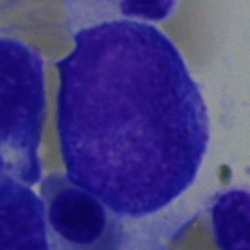

A proerythroblast.